Bone marrow aspirate smear.
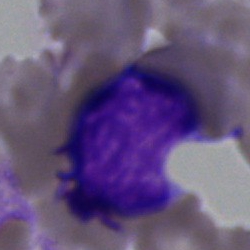Cell at the center identified as an artefact.